Image size 250×250 · bone marrow smear: 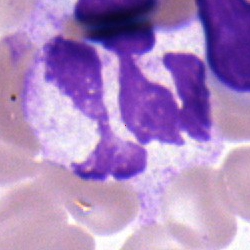

Specimen: bone marrow aspirate smear.
Morphological class: polymorphonuclear neutrophil.
Lineage: myeloid.